Cropped around one cell. Bone marrow aspirate smear — 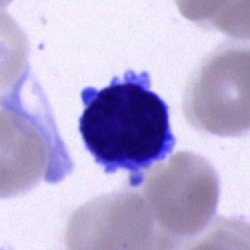 {"cell_type": "lymphocyte", "lineage": "lymphoid"}